Bone marrow aspirate smear.
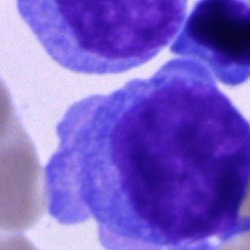

Q: What is shown here?
A: It is a blast.